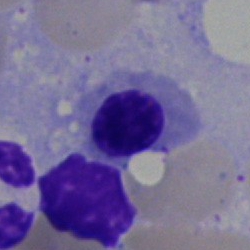Morphology consistent with a nucleated red cell.